Bone marrow aspirate smear. May-Grünwald-Giemsa/Pappenheim stain.
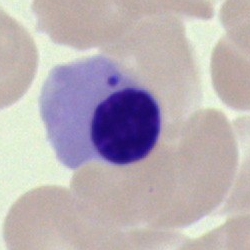Cell type — erythroblast.